40× oil immersion. Bone marrow aspirate smear:
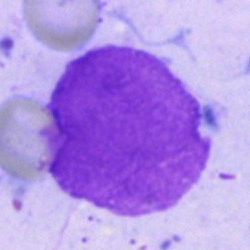

Q: What is shown here?
A: This is an artefact.